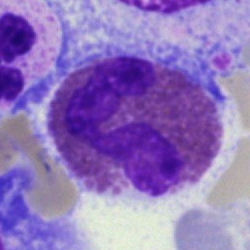
Showing an eosinophilic granulocyte.